40× oil immersion; bone marrow aspirate smear.
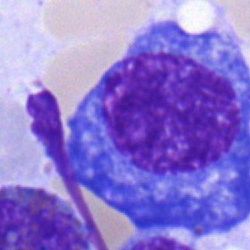 Cell: plasma cell.